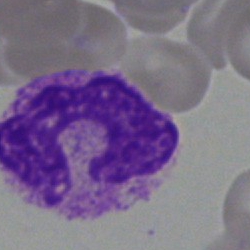 The cell shown is a polymorphonuclear neutrophil.